MGG-stained; bone marrow smear
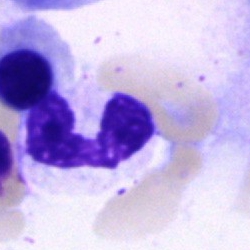
Specimen: bone marrow aspirate smear.
Cell: polymorphonuclear neutrophil.
Lineage: myeloid.